Peripheral blood film. Romanowsky-stained:
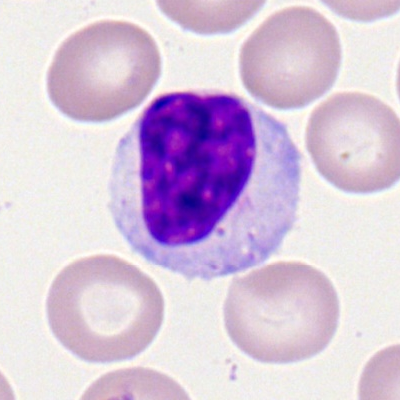Morphological class: lymphocyte.